Single-cell crop; bone marrow aspirate smear:
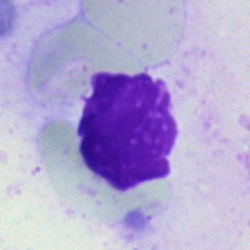

Q: What is shown here?
A: It is an artefact.